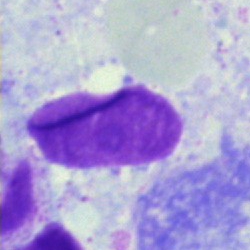
Bone marrow smear showing an artifact.